40× oil immersion. Bone marrow smear.
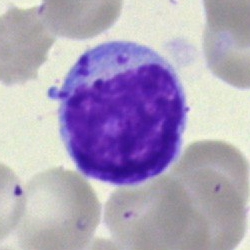Q: Identify the cell.
A: A lymphocyte.